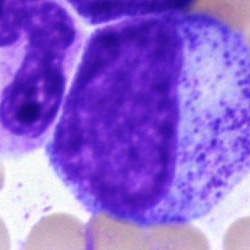
The cell shown is a promyelocyte.